Bone marrow smear:
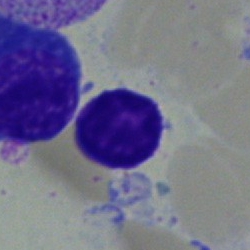
{"cell_type": "lymphocyte", "lineage": "lymphoid"}